Bone marrow smear:
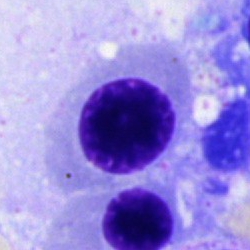

Specimen: bone marrow aspirate smear.
Classification: nucleated red blood cell.
Lineage: erythroid.